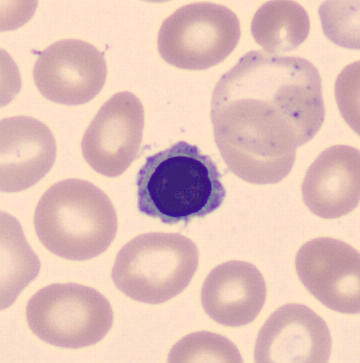Morphological class: erythroblast.